Bone marrow smear · single-cell crop:
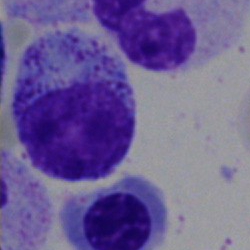
The cell type is myelocyte.